Bone marrow smear
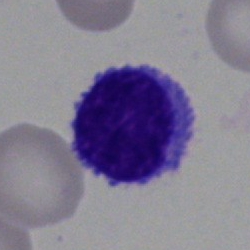
Specimen: bone marrow smear.
Cell type: lymphocyte.
Lineage: lymphoid.